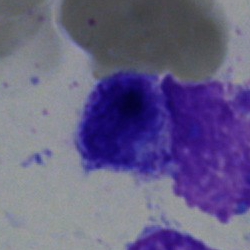Cell type: artefact.